Bone marrow smear: 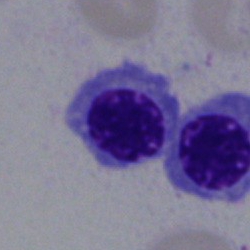Morphological class = nucleated red blood cell.